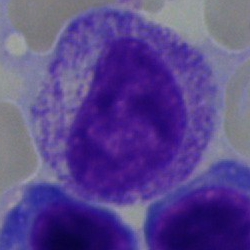 Morphology — myelocyte.